Bone marrow aspirate smear:
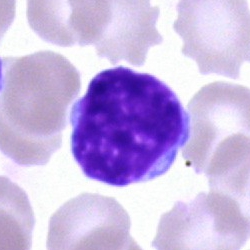 Morphological class: lymphocyte.